Bone marrow smear.
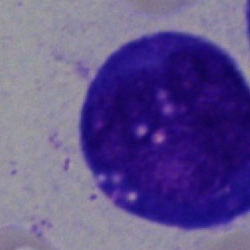

A blast.